Bone marrow smear
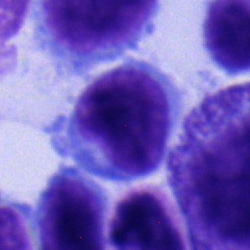
Morphological class — lymphocyte.